Bone marrow smear:
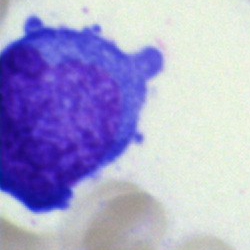

Showing a blast.